Bone marrow aspirate smear.
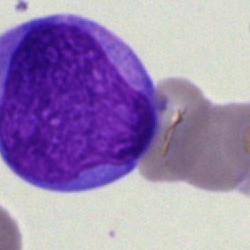
Cell at the center identified as a blast.